Romanowsky-type stain. Peripheral blood smear:
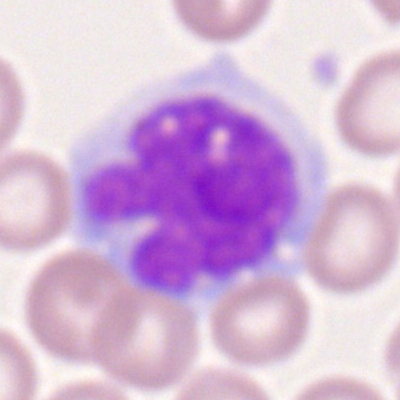
Monocyte.